Single-cell crop. Bone marrow aspirate smear — 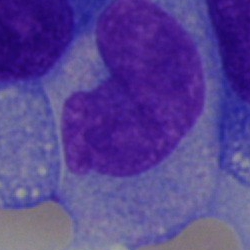

Morphology consistent with a blast.